Bone marrow smear. 250 by 250 pixels. May-Grünwald-Giemsa stain: 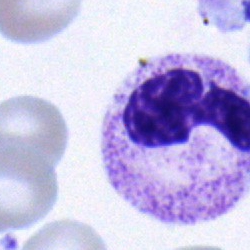Cell type — polymorphonuclear neutrophil.